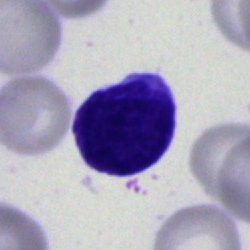 This is a blast.